Bone marrow aspirate smear; 250×250.
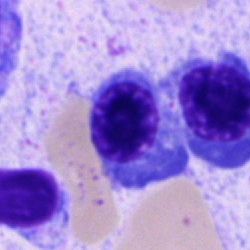
Morphology consistent with a nucleated red cell.